Bone marrow smear — 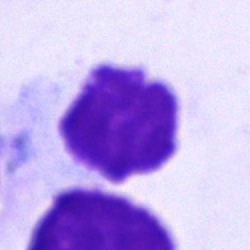Specimen: bone marrow smear.
Cell type: artifact.